Bone marrow aspirate smear: 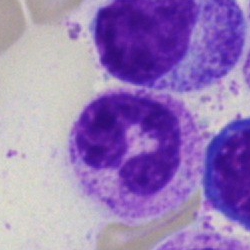

Showing a polymorphonuclear neutrophil.